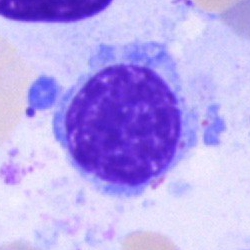Q: Which cell type is shown here?
A: This is a lymphocyte.